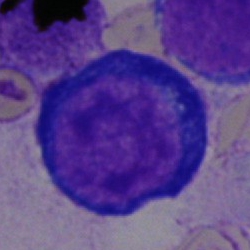
Specimen: bone marrow aspirate smear.
Classification: proerythroblast.
Lineage: erythroid.